Bone marrow aspirate smear · May-Grünwald-Giemsa/Pappenheim stain — 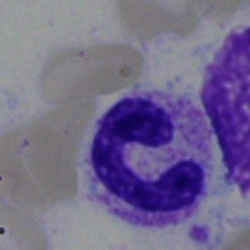 {"cell_type": "band-form neutrophil", "lineage": "myeloid"}